Romanowsky-stained · peripheral blood film — 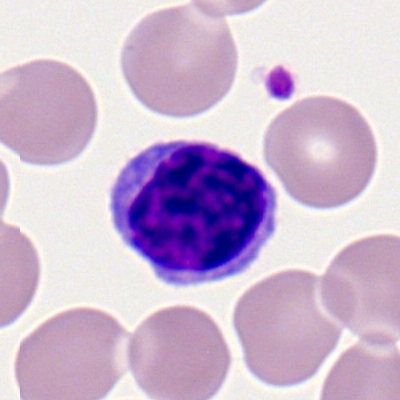
Morphology → typical lymphocyte.